250×250 · bone marrow aspirate smear: 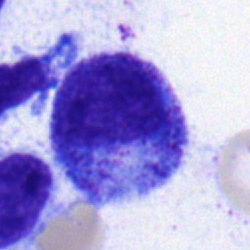

Specimen: bone marrow aspirate smear.
Morphological class: myelocyte.
Lineage: myeloid.